Brightfield microscopy, 40× oil immersion; bone marrow aspirate smear:
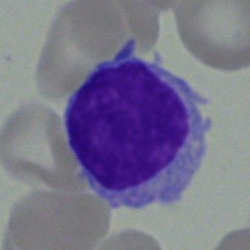

The cell shown is a lymphocyte.